Cell of interest centered in the field. Bone marrow aspirate smear. 250×250:
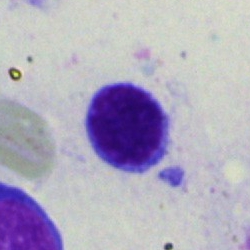 The classification is lymphocyte.